Bone marrow smear; 250×250 px
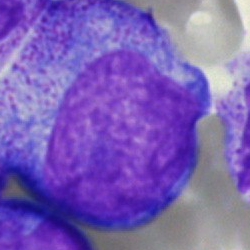
Showing a promyelocyte.